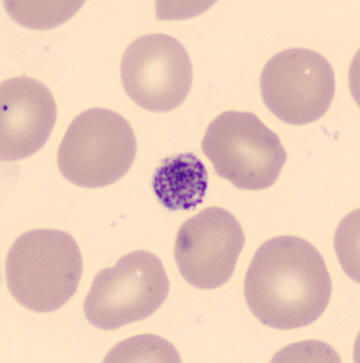Q: What is shown here?
A: This is a platelet (thrombocyte).

Peripheral blood film.